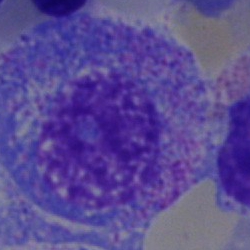 Q: What type of cell is this?
A: It is a progranulocyte.